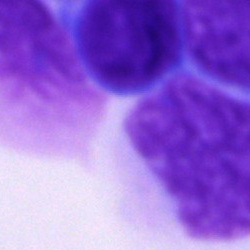

An artefact.